May-Grünwald-Giemsa/Pappenheim stain; bone marrow smear:
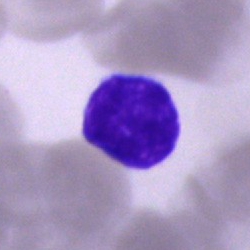 Cell at the center identified as a lymphocyte.